Bone marrow aspirate smear — 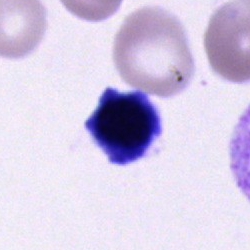Impression → unidentifiable cell.